Image size 250×250; bone marrow smear — 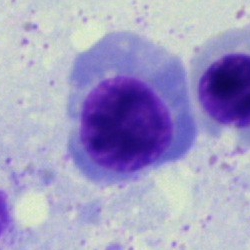Normoblast.